Bone marrow aspirate smear.
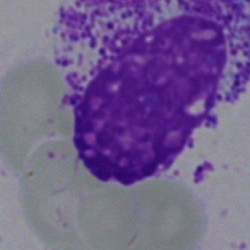 An artefact.